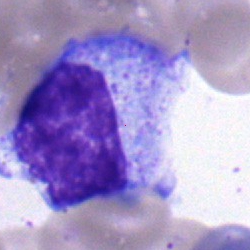

Q: Identify the cell.
A: A myelocyte.